Bone marrow aspirate smear · brightfield, 40× oil-immersion objective: 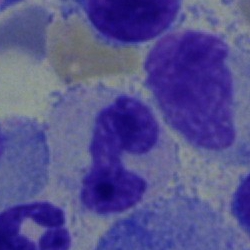

This is a band-form neutrophil.